Bone marrow aspirate smear · image size 250×250 — 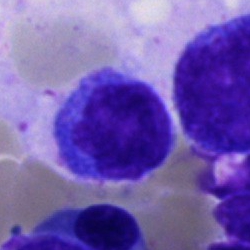Cell — lymphocyte.